Bone marrow smear — 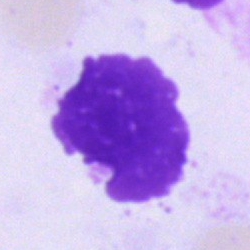 Morphology consistent with an artefact.